Bone marrow aspirate smear
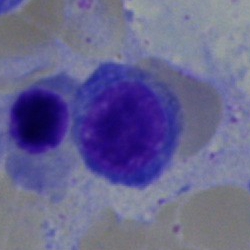
Q: What cell is this?
A: This is a nucleated red cell.